Bone marrow smear.
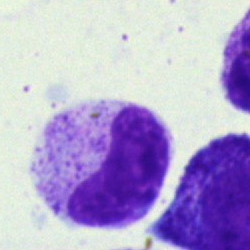{"cell_type": "metamyelocyte"}